Bone marrow aspirate smear. Single-cell crop. May-Grünwald-Giemsa stain
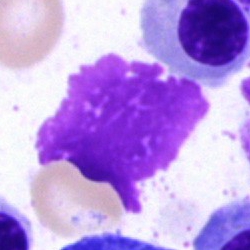The classification is artefact.